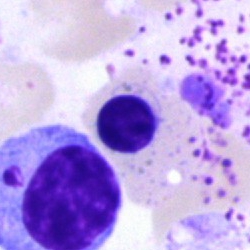

Bone marrow smear showing a nucleated red cell.